Bone marrow aspirate smear
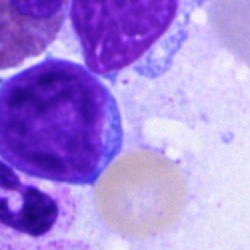Q: What is the morphological classification of this cell?
A: A lymphocyte.